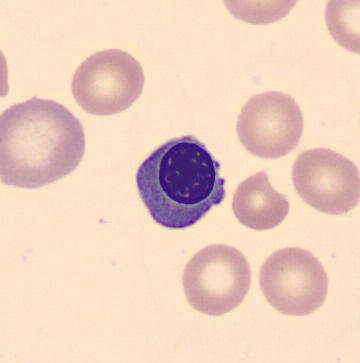Cell type — normoblast.